Peripheral blood smear; cell of interest centered in the field — 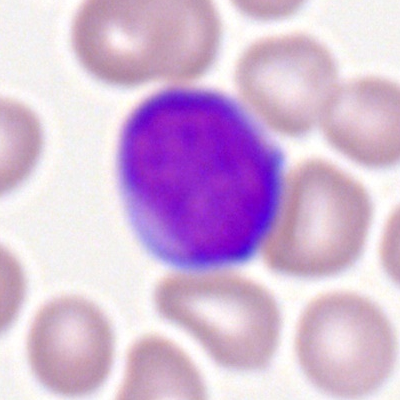

Q: Which cell type is shown here?
A: This is a myeloblast.